Bone marrow aspirate smear.
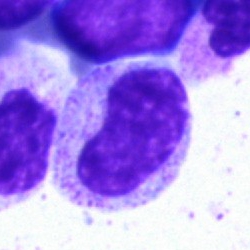 The cell is metamyelocyte.